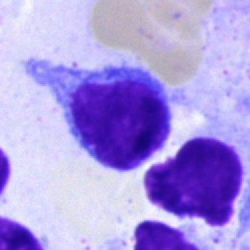

Classification: lymphocyte.